Bone marrow smear.
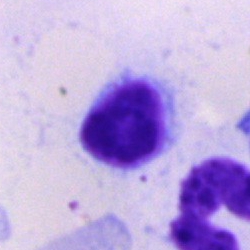Q: What is the morphological classification of this cell?
A: Lymphocyte.